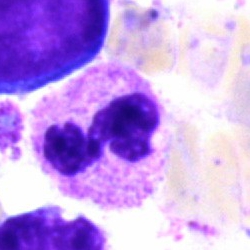Morphological class: segmented neutrophil.